Bone marrow smear
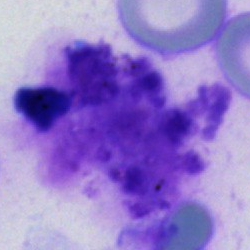
Q: What is shown here?
A: An artefact.